Cell of interest centered in the field; bone marrow aspirate smear; May-Grünwald-Giemsa stain: 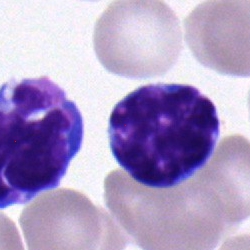 Q: What type of cell is this?
A: It is a lymphocyte.